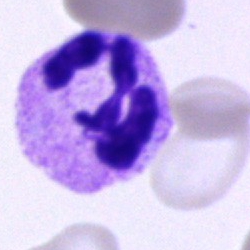Morphology → segmented neutrophil.